Bone marrow aspirate smear · May-Grünwald-Giemsa stain — 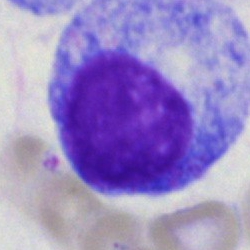 Cell type = promyelocyte.